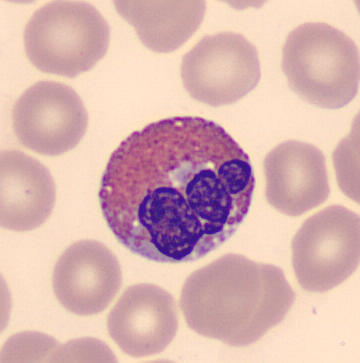Specimen: peripheral blood film.
Morphological class: eosinophil.
Lineage: myeloid.

Acquisition: May Grünwald-Giemsa stain.